Field centered on one cell. 40× oil immersion. Bone marrow smear.
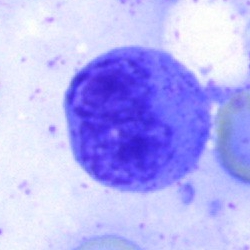Specimen: bone marrow smear.
Cell: unidentifiable cell.